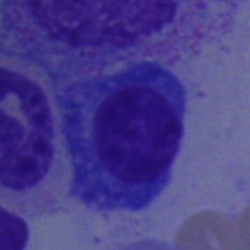Morphology consistent with a plasma cell.